250×250 px · bone marrow aspirate smear: 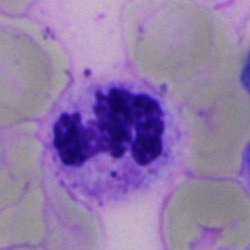This is a segmented neutrophil.